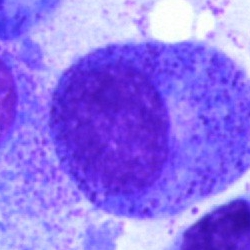Q: What cell is this?
A: It is a promyelocyte.